Peripheral blood smear · Romanowsky stain.
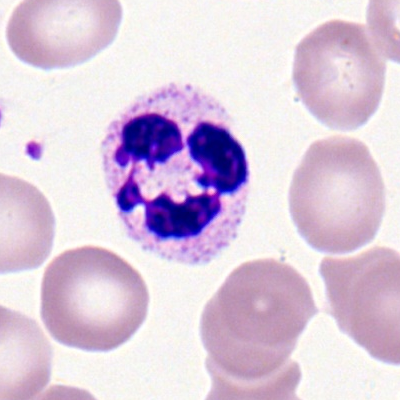

Specimen: peripheral blood smear.
Cell type: neutrophil (segmented).